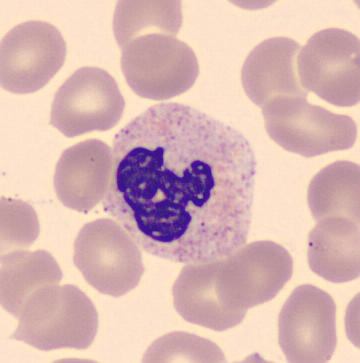
Morphology → segmented neutrophil.

Image: Peripheral blood smear.